Bone marrow aspirate smear: 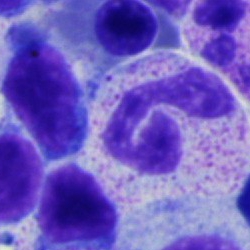

Classification: band neutrophil.